400 by 400 pixels. Peripheral blood film — 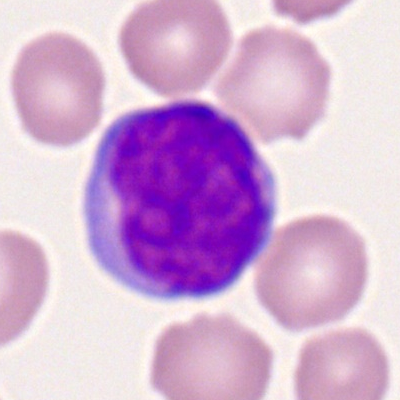

Myeloblast.